Brightfield microscopy, 40× oil immersion · cell of interest centered in the field · bone marrow aspirate smear
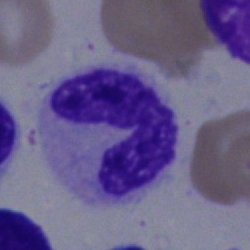

Cell at the center identified as a neutrophil (segmented).